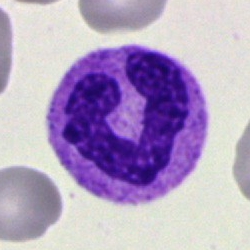
The cell shown is a neutrophil (segmented).